MGG-stained; peripheral blood smear; cropped around one cell
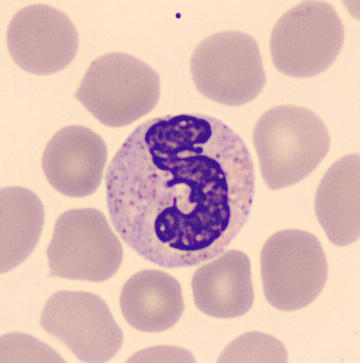
This is a polymorphonuclear neutrophil.